Bone marrow aspirate smear: 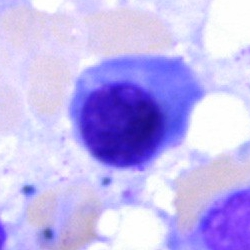
{"cell_type": "erythroblast", "lineage": "erythroid"}